Bone marrow smear:
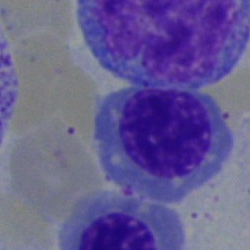Morphology consistent with a nucleated red cell.